Peripheral blood film: 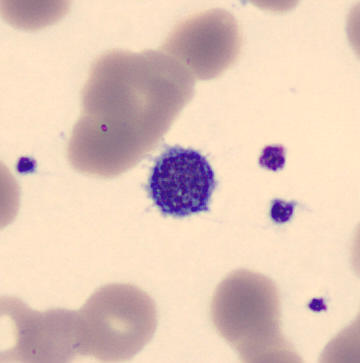Q: What is shown here?
A: Platelet.